Bone marrow aspirate smear: 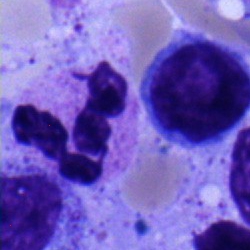 Q: Identify the cell.
A: It is a segmented neutrophil.